Bone marrow aspirate smear; single-cell crop: 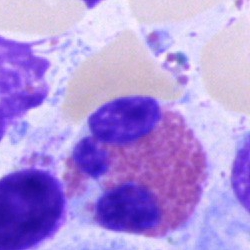The cell shown is an eosinophil.